Field centered on one cell. Bone marrow smear
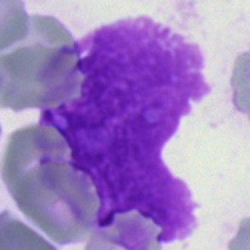
The cell is artefact.